Bone marrow smear — 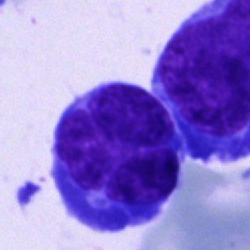

The cell shown is a blast.